Bone marrow smear. Image size 250×250: 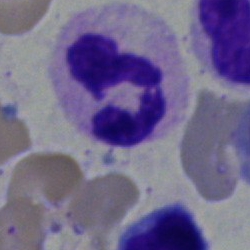
Morphology consistent with a neutrophil (segmented).